Bone marrow smear.
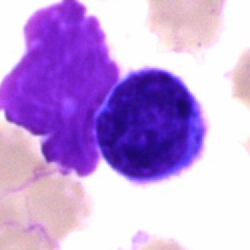
Q: Which cell type is shown here?
A: Lymphocyte.